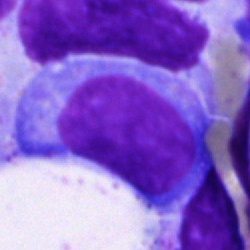
Cell at the center identified as a blast.